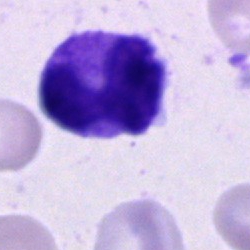

Q: What is shown here?
A: Artefact.